Bone marrow aspirate smear.
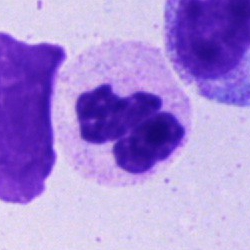
The cell shown is a polymorphonuclear neutrophil.